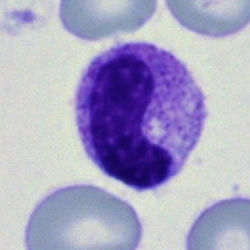
Neutrophil (band).